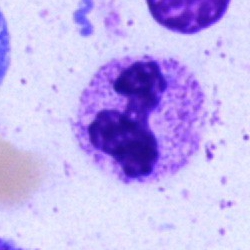 Morphology consistent with a polymorphonuclear neutrophil.